May-Grünwald-Giemsa stain; image size 250×250; bone marrow smear:
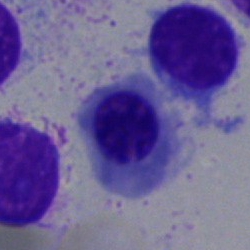 This is a normoblast.